Bone marrow smear — 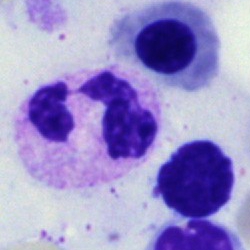 {"cell_type": "neutrophil (segmented)"}